Bone marrow aspirate smear — 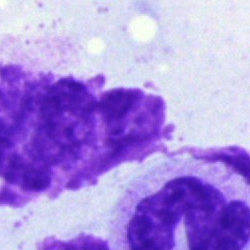
Artifact.